Bone marrow smear.
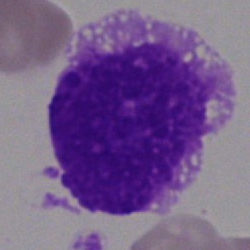

Q: What is shown here?
A: It is an artefact.